Bone marrow aspirate smear; 250 by 250 pixels; single-cell crop
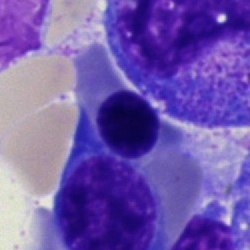 Morphology — erythroblast.